Bone marrow aspirate smear
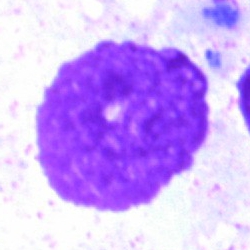

Specimen: bone marrow smear.
Classification: artifact.